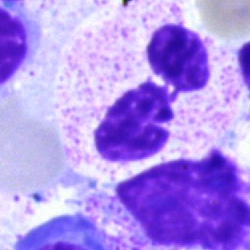
Bone marrow smear showing a segmented neutrophil.